May-Grünwald-Giemsa stain; brightfield microscopy, 40× oil immersion; bone marrow smear — 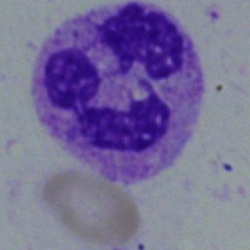
Morphological class: segmented neutrophil.